Bone marrow aspirate smear · May-Grünwald-Giemsa stain
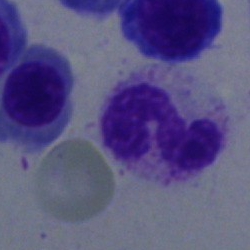
Q: Identify the cell.
A: This is a neutrophil (segmented).